Bone marrow smear:
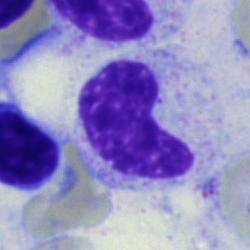Showing a stab cell.